100× oil immersion. Peripheral blood smear. Field centered on one cell — 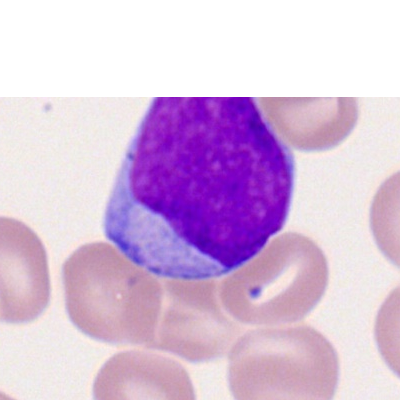 {"cell_type": "myeloblast"}